Brightfield microscopy, 40× oil immersion; bone marrow aspirate smear: 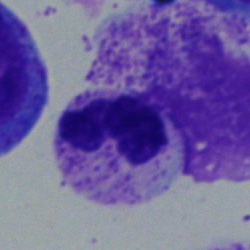 Q: What type of cell is this?
A: It is a band-form neutrophil.